MGG-stained; bone marrow aspirate smear.
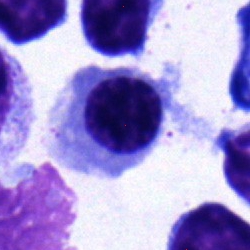Q: What is the morphological classification of this cell?
A: It is an erythroblast.